Bone marrow smear · single-cell crop:
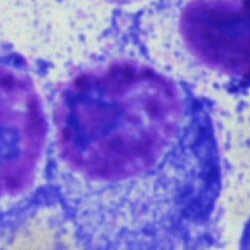 Morphology consistent with a plasma cell.